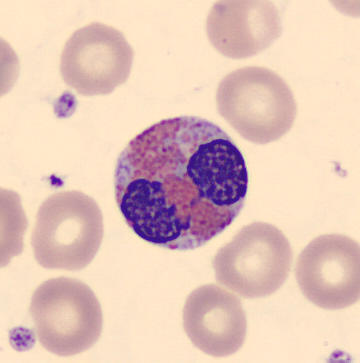
Morphological class = eosinophil. Acquisition: Peripheral blood smear.